Bone marrow smear — 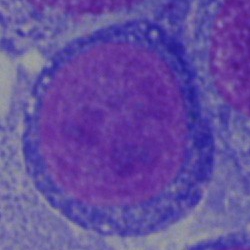Specimen: bone marrow smear.
Cell: blast.